250×250 px. May-Grünwald-Giemsa/Pappenheim stain. Bone marrow smear.
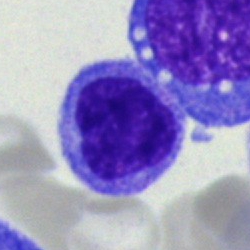

{"cell_type": "monocyte"}